Bone marrow aspirate smear:
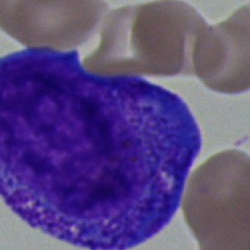
Impression → progranulocyte.